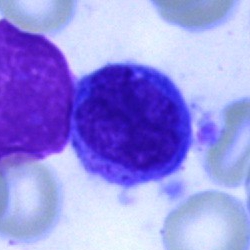 The classification is lymphocyte.